Bone marrow aspirate smear — 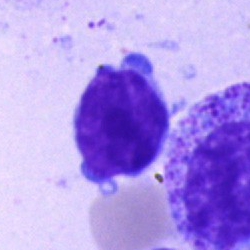

Specimen: bone marrow smear.
Cell type: lymphocyte.
Lineage: lymphoid.